Cropped around one cell. Bone marrow smear. 250×250 px — 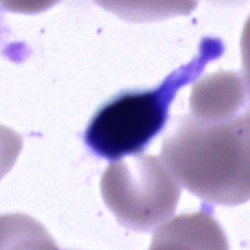 Specimen: bone marrow aspirate smear.
Cell type: unidentifiable cell.